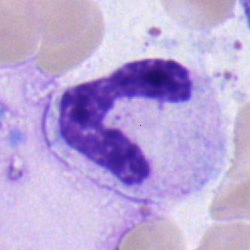A neutrophil (band).